Pappenheim-stained · bone marrow aspirate smear
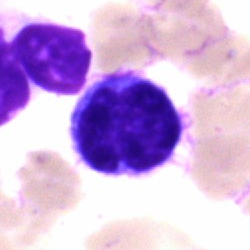{"cell_type": "lymphocyte"}